May-Grünwald-Giemsa stain. Field centered on one cell. Bone marrow aspirate smear
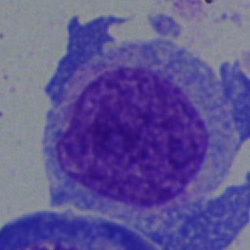

Showing a blast.